May-Grünwald-Giemsa/Pappenheim stain; bone marrow aspirate smear: 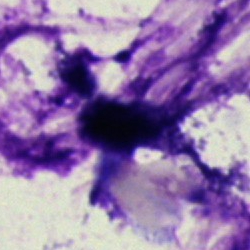
Classification = artifact.